Bone marrow aspirate smear · May-Grünwald-Giemsa/Pappenheim stain.
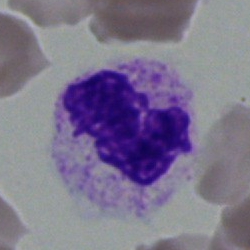Morphology consistent with a polymorphonuclear neutrophil.